Bone marrow smear: 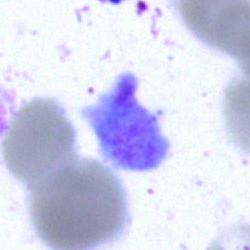 Cell type — artefact.